Bone marrow aspirate smear; brightfield microscopy, 40× oil immersion.
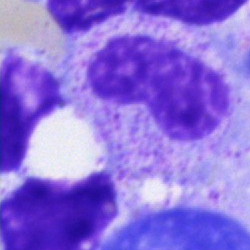 The cell shown is a metamyelocyte.